Bone marrow smear.
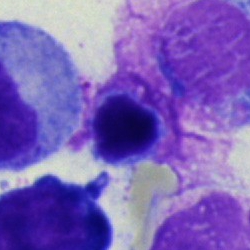
This is a nucleated red blood cell.